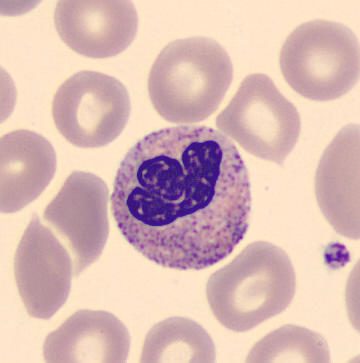 Classification — neutrophil (segmented).